Brightfield, 40× oil-immersion objective · bone marrow aspirate smear:
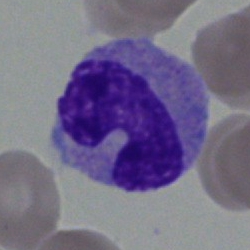Showing a band-form neutrophil.